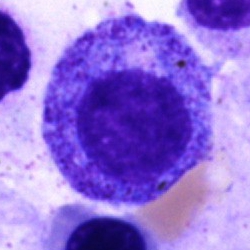
The cell shown is a promyelocyte.